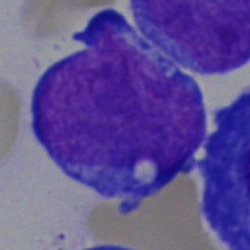

Cell at the center identified as a pronormoblast.